Bone marrow smear.
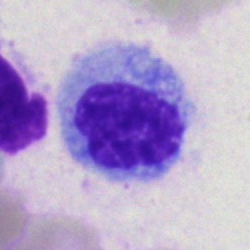
Specimen: bone marrow aspirate smear.
Classification: monocyte.
Lineage: myeloid.